Bone marrow smear; MGG-stained
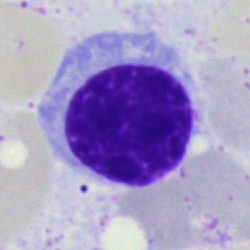
The classification is lymphocyte.